Bone marrow smear · field centered on one cell · brightfield microscopy, 40× oil immersion — 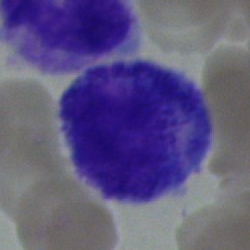The cell shown is a promyelocyte.